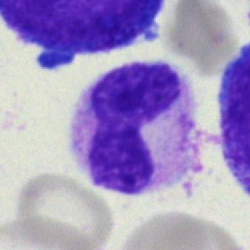Morphology consistent with a stab cell.